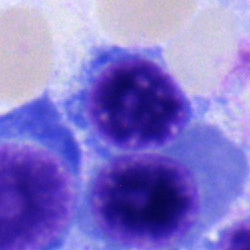

Morphology → erythroblast.